Bone marrow aspirate smear:
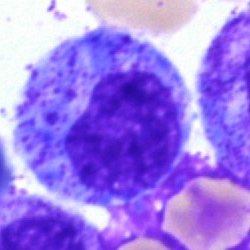
Q: Identify the cell.
A: A progranulocyte.